Bone marrow smear; 40× objective, oil immersion:
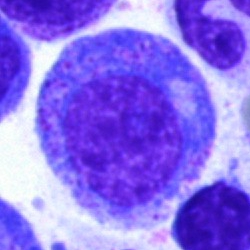 Classification = promyelocyte.